Bone marrow smear:
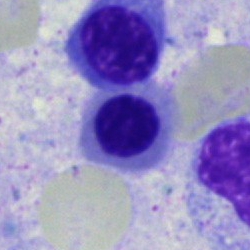

Morphology → nucleated red blood cell.